Bone marrow smear. May-Grünwald-Giemsa stain: 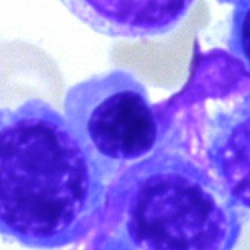

Morphology — nucleated red blood cell.